Peripheral blood smear
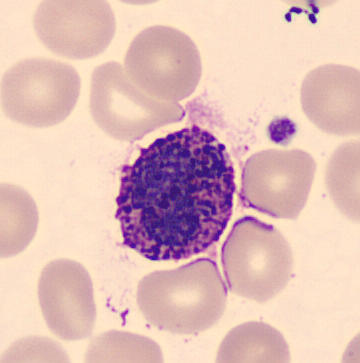
This is a basophil.